Peripheral blood film · 100× oil immersion:
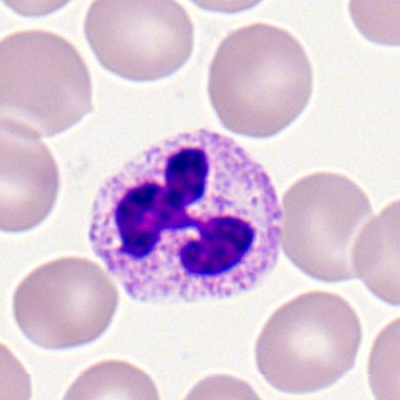

This is a neutrophil (segmented).